Brightfield microscopy, 40× oil immersion. Bone marrow smear. 250×250.
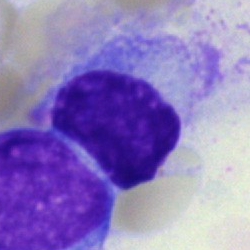 Specimen: bone marrow smear.
Cell: lymphocyte.
Lineage: lymphoid.